Brightfield microscopy, 40× oil immersion · bone marrow aspirate smear
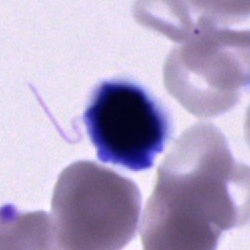 Morphology → unidentifiable cell.